Image size 360×363 · MGG stain · peripheral blood film
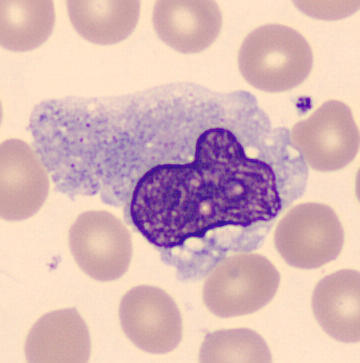
Monocyte.